Bone marrow aspirate smear
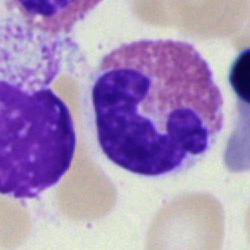

{"cell_type": "eosinophil"}